Bone marrow smear — 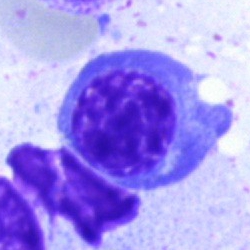A nucleated red blood cell.